May-Grünwald-Giemsa/Pappenheim stain; bone marrow smear; brightfield, 40× oil-immersion objective:
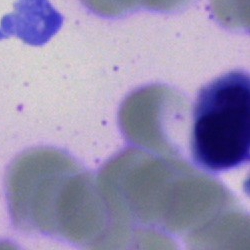
Q: What is the morphological classification of this cell?
A: This is a lymphocyte.